Bone marrow smear. MGG-stained.
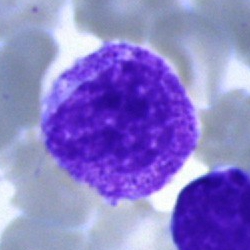Myelocyte.